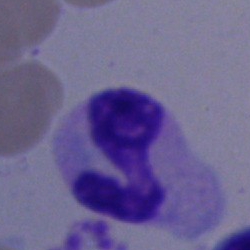

Showing a band neutrophil.